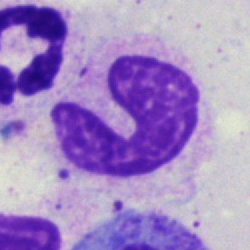

Bone marrow smear showing a band neutrophil.